Bone marrow smear; Pappenheim-stained — 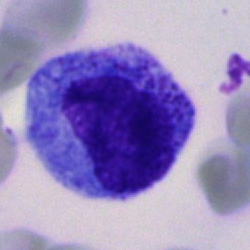
Impression — progranulocyte.